Bone marrow aspirate smear.
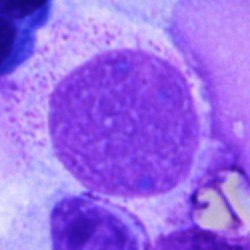Classification: artefact.